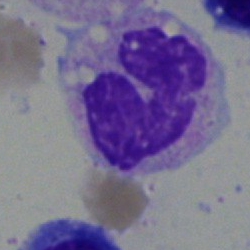

Stab cell.